Bone marrow smear: 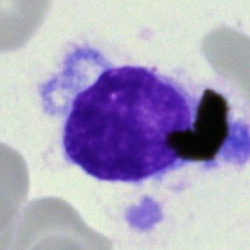

The classification is hairy cell.